Bone marrow smear.
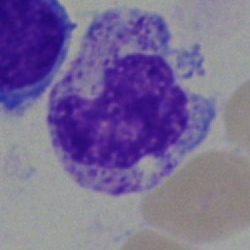

Morphological class: metamyelocyte.